Peripheral blood film:
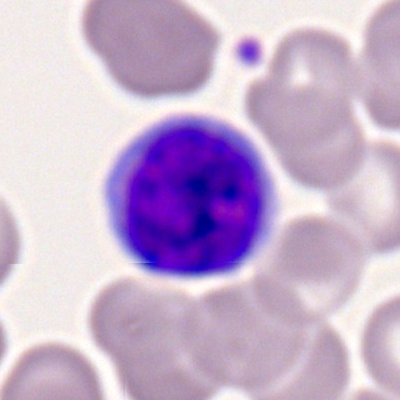 A typical lymphocyte.